Bone marrow aspirate smear
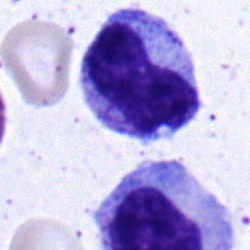
Q: What type of cell is this?
A: Band-form neutrophil.